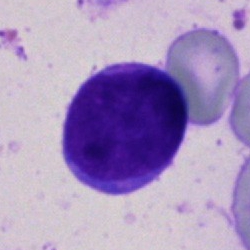 Cell type: blast cell.